Bone marrow smear · single-cell crop: 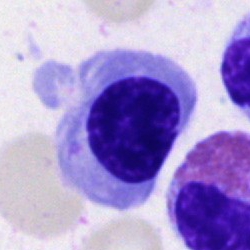

Q: What type of cell is this?
A: It is an erythroblast.